Bone marrow smear
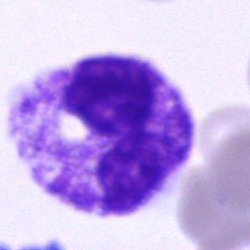 Cell at the center identified as a polymorphonuclear neutrophil.